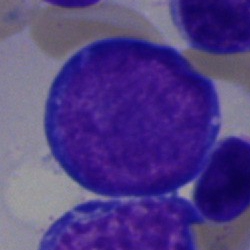

This is a pronormoblast.